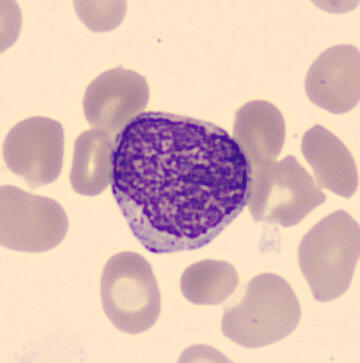
Q: What cell is this?
A: A myelocyte.
Peripheral blood film.